Bone marrow smear
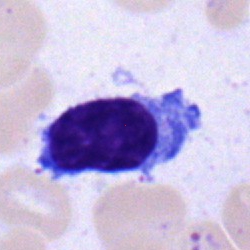
Q: Which cell type is shown here?
A: Lymphocyte.